Image size 250×250 · bone marrow aspirate smear:
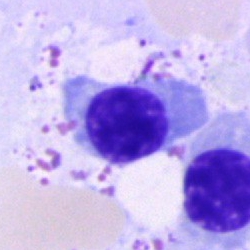

Impression — nucleated red cell.